Bone marrow aspirate smear · field centered on one cell: 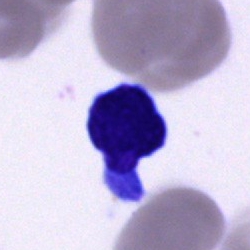
Cell at the center identified as a lymphocyte.